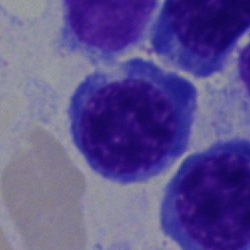
A normoblast.